40× objective, oil immersion. 250×250 px. Bone marrow aspirate smear.
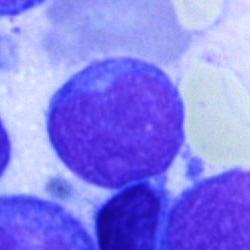 {"cell_type": "blast"}